Bone marrow smear
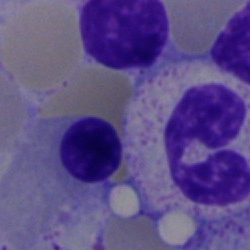
A normoblast.